40× objective, oil immersion · bone marrow aspirate smear:
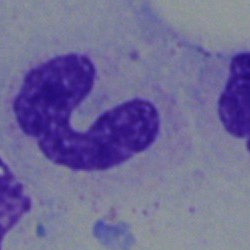Q: Which cell type is shown here?
A: Band neutrophil.